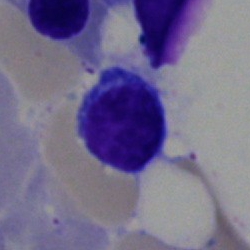 Q: What cell is this?
A: A lymphocyte.